Bone marrow aspirate smear · brightfield microscopy, 40× oil immersion
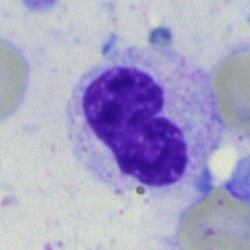
This is a stab cell.